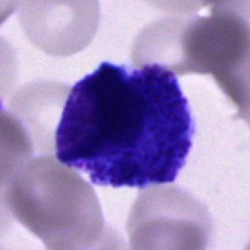 Q: What cell is this?
A: This is a promyelocyte.